Bone marrow aspirate smear.
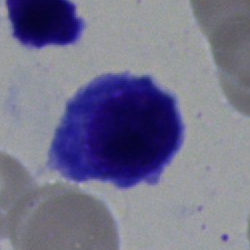
Morphological class — erythroblast.